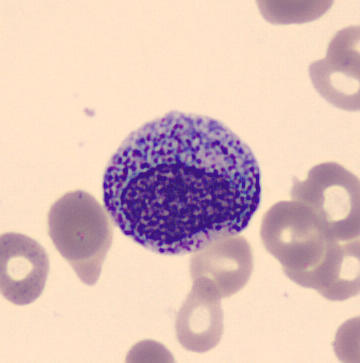 Impression — progranulocyte.

Peripheral blood film.